Brightfield microscopy, 40× oil immersion; bone marrow aspirate smear — 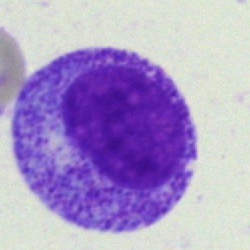
Q: Which cell type is shown here?
A: A myelocyte.